Bone marrow aspirate smear
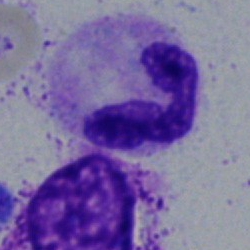This is a polymorphonuclear neutrophil.